Bone marrow aspirate smear — 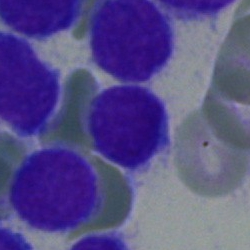

Cell at the center identified as a lymphocyte.